May-Grünwald-Giemsa stain · bone marrow smear
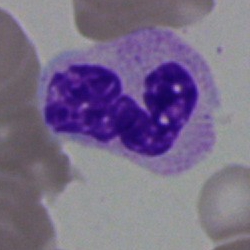
This is a polymorphonuclear neutrophil.